Bone marrow smear.
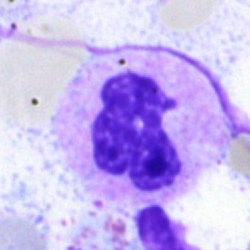

Segmented neutrophil.